May-Grünwald-Giemsa/Pappenheim stain · bone marrow aspirate smear: 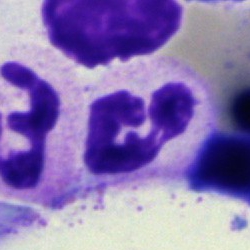
Impression — segmented neutrophil.